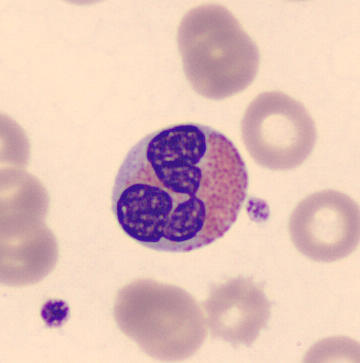
This is an eosinophilic granulocyte.